Bone marrow smear.
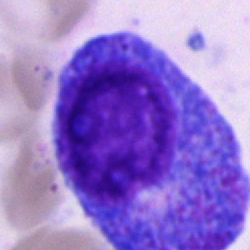Morphology → progranulocyte.